Peripheral blood film · 100× oil immersion · image size 400×400 — 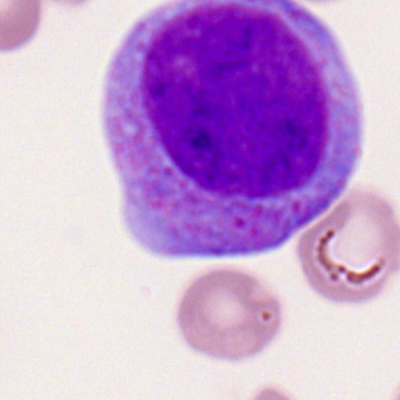
Cell = progranulocyte.